MGG-stained; bone marrow smear — 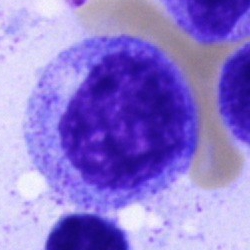 Specimen: bone marrow smear.
Cell type: progranulocyte.
Lineage: myeloid.